40× oil immersion; 250×250 px; bone marrow aspirate smear
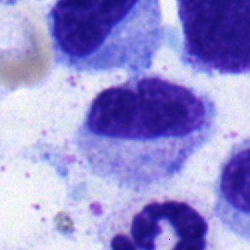
Specimen: bone marrow aspirate smear.
Cell type: metamyelocyte.
Lineage: myeloid.